Bone marrow aspirate smear.
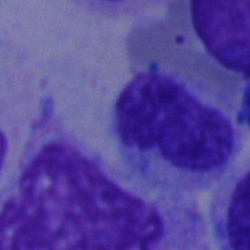 Q: What type of cell is this?
A: This is a metamyelocyte.